250 by 250 pixels; bone marrow smear.
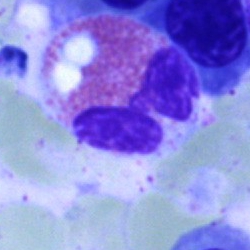 Specimen: bone marrow smear.
Classification: eosinophil.
Lineage: myeloid.